Bone marrow smear — 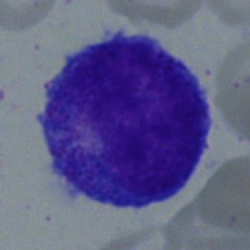

Cell = promyelocyte.